Bone marrow aspirate smear; 250×250: 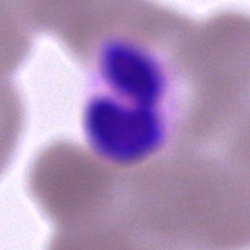Cell at the center identified as a segmented neutrophil.